Bone marrow aspirate smear; image size 250×250; field centered on one cell — 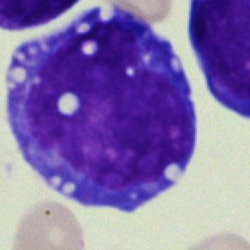

This is a blast cell.